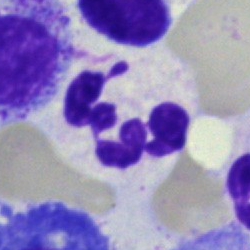
Q: What type of cell is this?
A: This is a neutrophil (segmented).